Bone marrow aspirate smear: 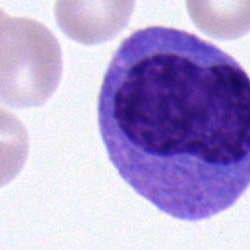

The cell shown is a monocyte.